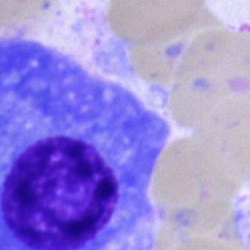 Specimen: bone marrow smear.
Cell type: plasmacyte.